Bone marrow smear; brightfield, 40× oil-immersion objective; MGG-stained:
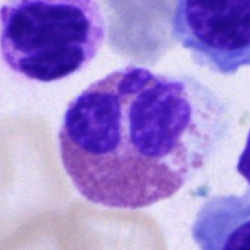Morphological class = eosinophil.